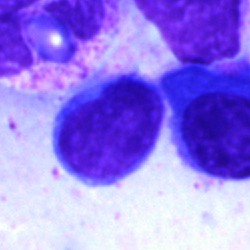

The morphological class is lymphocyte.